40× oil immersion · bone marrow aspirate smear.
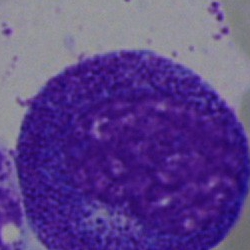 Morphology consistent with a progranulocyte.